Bone marrow aspirate smear.
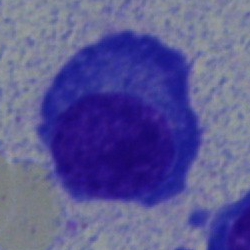 Q: What is the morphological classification of this cell?
A: It is a plasma cell.